Bone marrow smear — 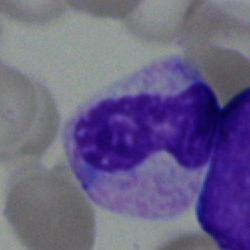
Q: Identify the cell.
A: This is a stab cell.